Cropped around one cell · MGG-stained · bone marrow smear
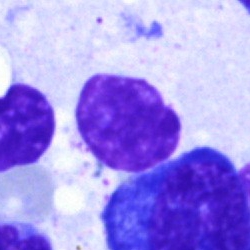
Specimen: bone marrow smear.
Classification: artefact.